250×250 px. Bone marrow aspirate smear — 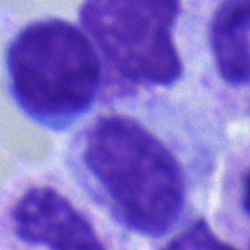Cell type = myelocyte.